Bone marrow smear.
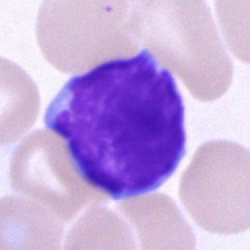 Specimen: bone marrow aspirate smear.
Cell type: lymphocyte.